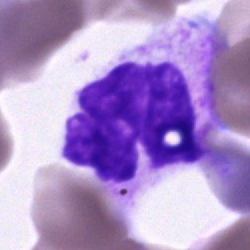Cell = polymorphonuclear neutrophil.